250 by 250 pixels · bone marrow aspirate smear
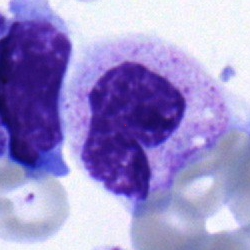

Cell = metamyelocyte.